Bone marrow smear.
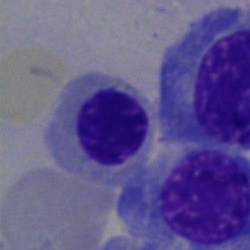
Impression — erythroblast.